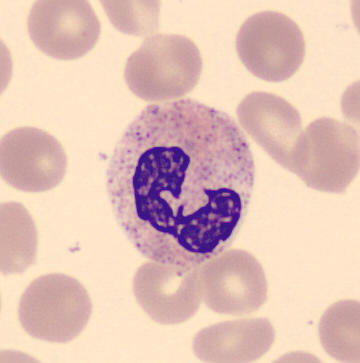Morphological class = polymorphonuclear neutrophil.